Image size 250×250 · bone marrow aspirate smear.
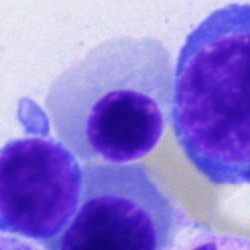Showing a nucleated red blood cell.